Cropped around one cell · bone marrow smear
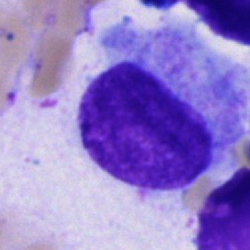 This is an unidentifiable cell.